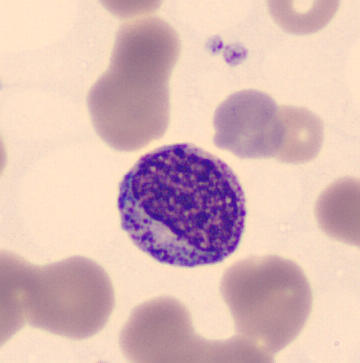

Morphological class — myelocyte.

Preparation: Peripheral blood smear.